Bone marrow aspirate smear. May-Grünwald-Giemsa/Pappenheim stain.
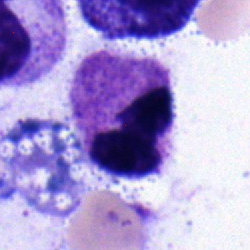

This is a segmented neutrophil.